Bone marrow aspirate smear — 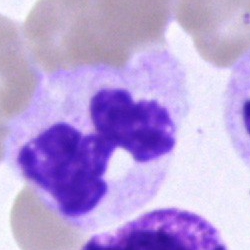Morphological class = neutrophil (segmented).